Bone marrow aspirate smear:
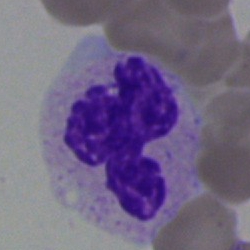 The cell shown is a neutrophil (segmented).